Bone marrow aspirate smear: 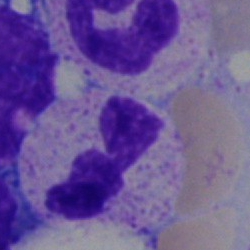 The cell type is neutrophil (segmented).